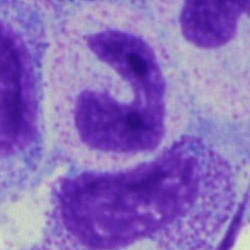

A segmented neutrophil.